Bone marrow smear.
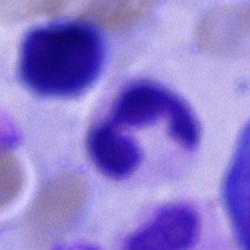Q: Which cell type is shown here?
A: This is a polymorphonuclear neutrophil.